Peripheral blood film. Romanowsky stain. 100× oil immersion, 14.14 px/µm — 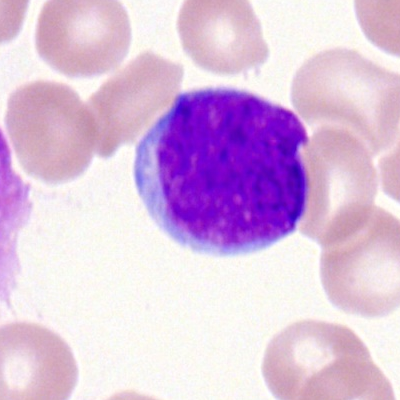
{"cell_type": "myeloblast"}